250×250 px · field centered on one cell · bone marrow smear: 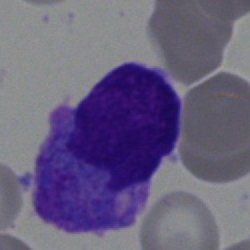

Morphology consistent with a blast.